Brightfield microscopy, 40× oil immersion; bone marrow smear — 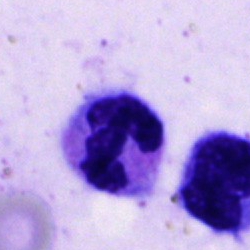Morphology → segmented neutrophil.